Bone marrow smear. 250 by 250 pixels: 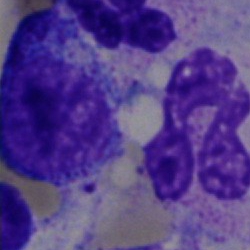Q: What is the morphological classification of this cell?
A: Segmented neutrophil.